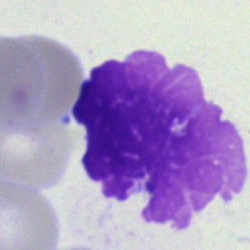 {"cell_type": "artifact"}